Bone marrow smear:
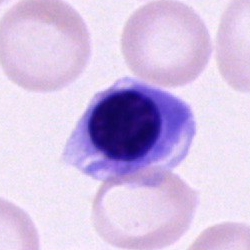 Cell type — erythroblast.